Bone marrow aspirate smear
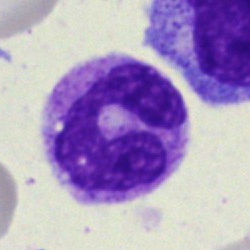
Q: What cell is this?
A: This is a monocyte.